Bone marrow smear — 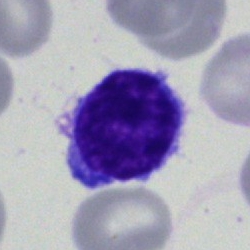Cell at the center identified as a lymphocyte.